Romanowsky stain · peripheral blood film: 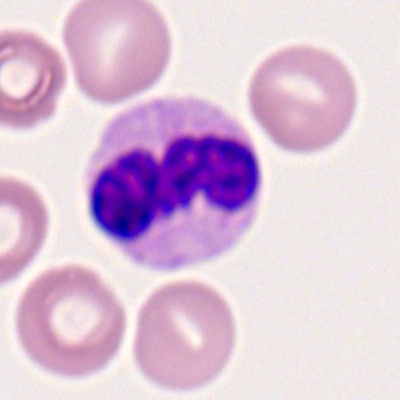 Q: Which cell type is shown here?
A: A polymorphonuclear neutrophil.